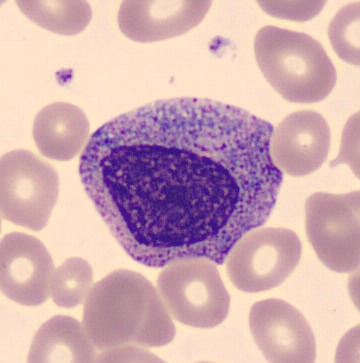

Specimen: peripheral blood film.
Morphological class: progranulocyte.
Lineage: myeloid.
Image: 360 by 363 pixels.